Bone marrow aspirate smear
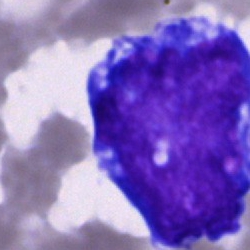 Showing a blast.